40× oil immersion; cropped around one cell; bone marrow smear:
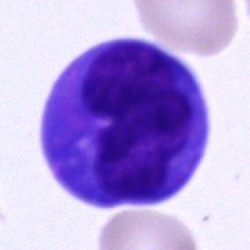Morphological class: monocyte.